Field centered on one cell. Bone marrow aspirate smear: 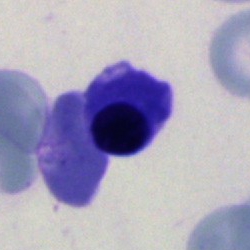
Specimen: bone marrow smear.
Classification: nucleated red blood cell.
Lineage: erythroid.